Bone marrow smear:
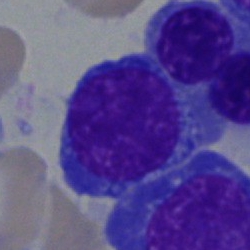A nucleated red blood cell.